Bone marrow aspirate smear.
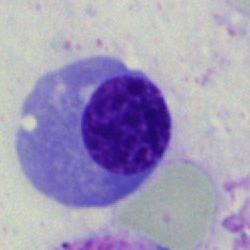Q: What is the morphological classification of this cell?
A: This is a nucleated red blood cell.